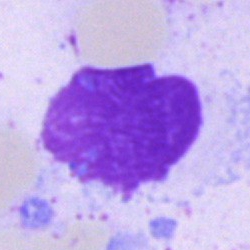
Classification = artefact.